Bone marrow smear:
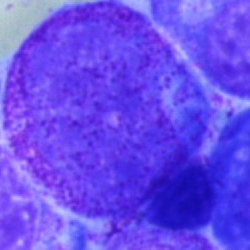
Morphology consistent with a promyelocyte.